Bone marrow smear: 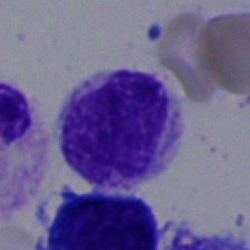Impression — lymphocyte.